Bone marrow smear — 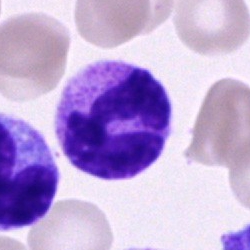
Impression — neutrophil (segmented).